MGG-stained. Bone marrow smear: 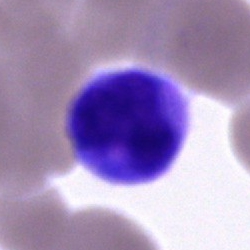Morphology — unidentifiable cell.